Bone marrow smear · 250×250 px — 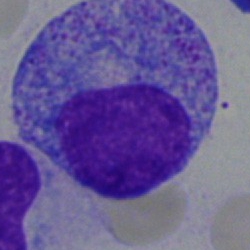Q: What type of cell is this?
A: This is a promyelocyte.